Bone marrow aspirate smear. Cropped around one cell. Pappenheim-stained
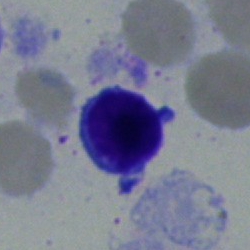
Cell — lymphocyte.